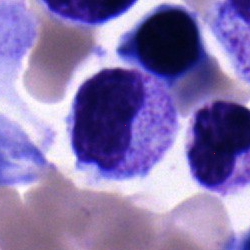

{"cell_type": "metamyelocyte"}